Bone marrow smear · 250 by 250 pixels: 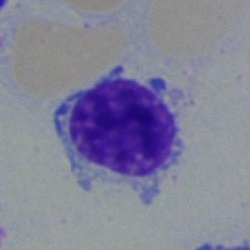 Cell = lymphocyte.